Bone marrow aspirate smear · Pappenheim-stained
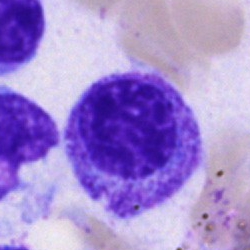
Morphology — myelocyte.